Bone marrow smear — 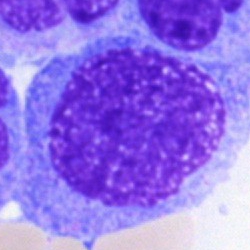
Specimen: bone marrow smear.
Classification: blast cell.